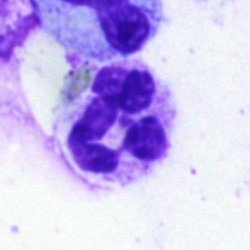Impression — segmented neutrophil.